Bone marrow aspirate smear; field centered on one cell — 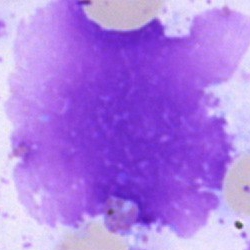An artefact.